Bone marrow smear; brightfield, 40× oil-immersion objective; 250×250 px:
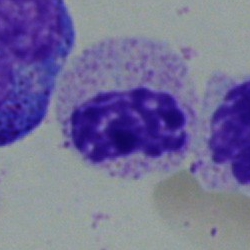 A stab cell.